Cropped around one cell; bone marrow aspirate smear; 40× objective, oil immersion: 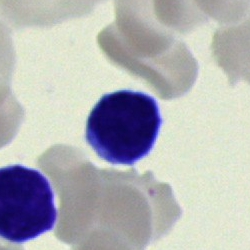
The classification is lymphocyte.